400×400 px; peripheral blood film
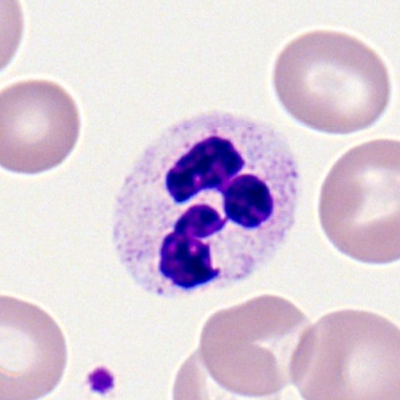
Cell at the center identified as a neutrophil (segmented).